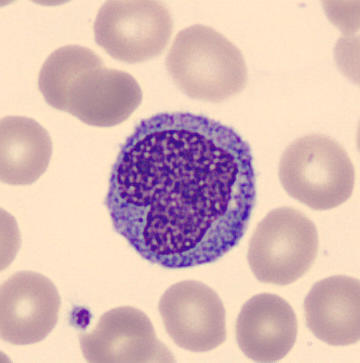 Showing a monocyte. Acquisition: Peripheral blood smear · MGG-stained · image size 360×363.